Bone marrow aspirate smear — 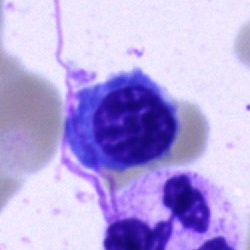 This is a nucleated red blood cell.